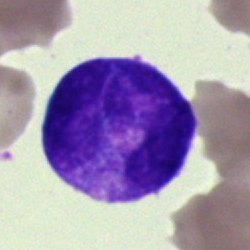
Impression → blast.